Bone marrow aspirate smear
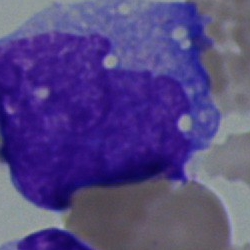
Specimen: bone marrow aspirate smear.
Cell: blast cell.